Bone marrow aspirate smear; 250×250.
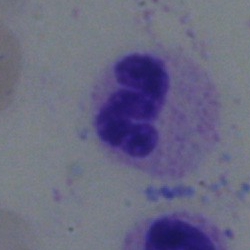Morphology consistent with a segmented neutrophil.